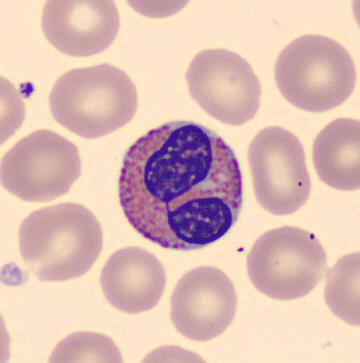
Specimen: peripheral blood smear.
Morphological class: eosinophil.
Single-cell crop.